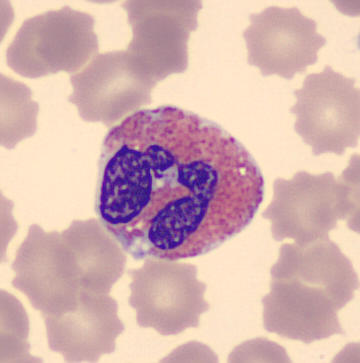The cell shown is an eosinophilic granulocyte.
May-Grünwald-Giemsa-stained; peripheral blood film.